Bone marrow aspirate smear:
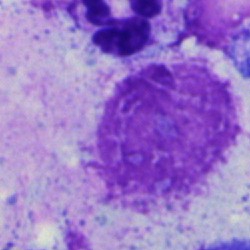

Cell type: artefact.